Bone marrow smear · cell of interest centered in the field · brightfield, 40× oil-immersion objective: 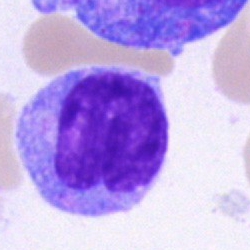 The cell shown is a monocyte.